Bone marrow aspirate smear: 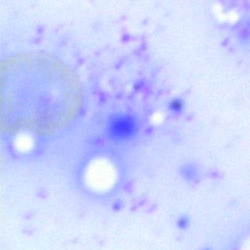Cell at the center identified as an artifact.